MGG-stained. Bone marrow smear. Image size 250×250.
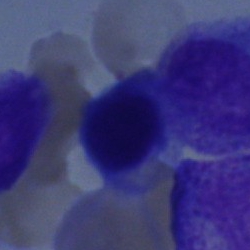

Cell type: nucleated red cell.